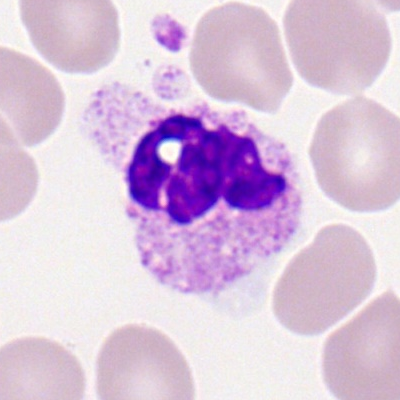

Morphology → polymorphonuclear neutrophil.